Single-cell crop. Bone marrow aspirate smear: 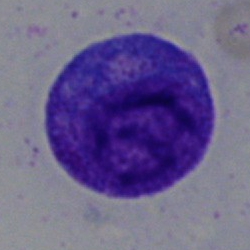
This is a progranulocyte.